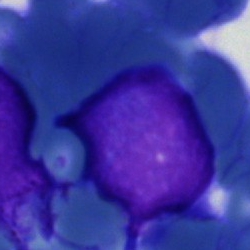 Morphological class = blast.